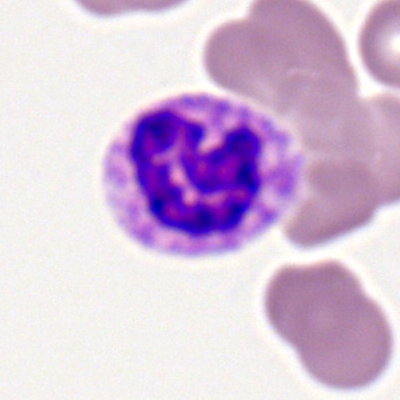

The classification is polymorphonuclear neutrophil.